Field centered on one cell; bone marrow aspirate smear
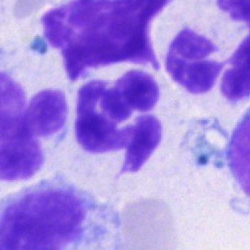

The classification is neutrophil (segmented).